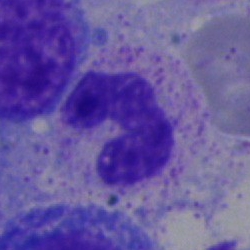

{"cell_type": "band neutrophil", "lineage": "myeloid"}